250 by 250 pixels. Bone marrow smear — 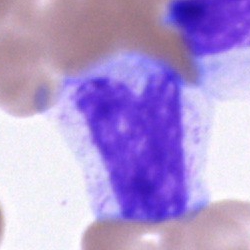
{"cell_type": "unidentifiable cell"}